May-Grünwald-Giemsa stain; bone marrow aspirate smear: 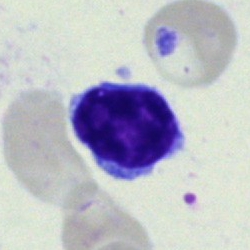The cell shown is a lymphocyte.